Cell of interest centered in the field; 250×250 px; bone marrow smear.
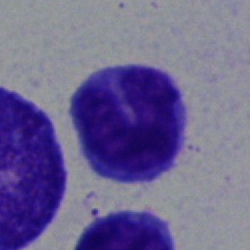

Q: What cell is this?
A: A monocyte.